MGG-stained; bone marrow aspirate smear: 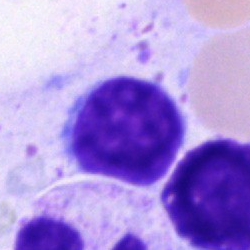 Q: What cell is this?
A: Lymphocyte.